Bone marrow smear: 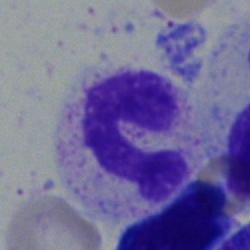
Band-form neutrophil.